Bone marrow aspirate smear. Pappenheim-stained. Brightfield, 40× oil-immersion objective
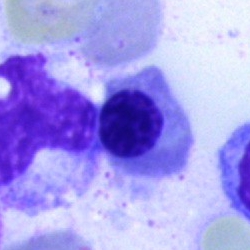 Cell = nucleated red blood cell.